Bone marrow aspirate smear
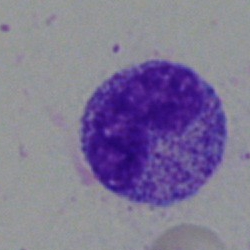

{"cell_type": "band-form neutrophil", "lineage": "myeloid"}